Bone marrow aspirate smear:
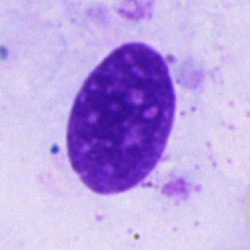
Q: What is shown here?
A: An artefact.